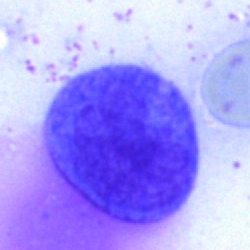
The cell is unidentifiable cell.